Bone marrow smear — 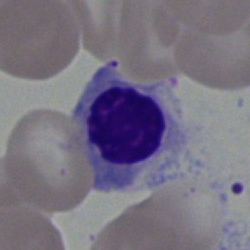 Erythroblast.